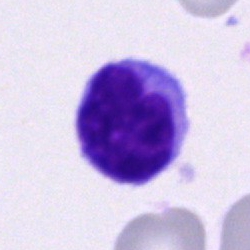
Cell = lymphocyte.